Bone marrow smear · May-Grünwald-Giemsa stain: 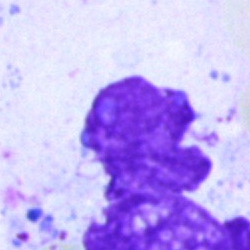
Specimen: bone marrow smear.
Cell type: artefact.